Bone marrow smear; 40× oil immersion
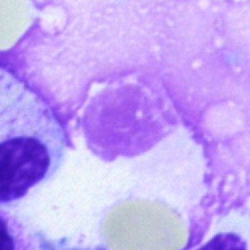 Q: What is shown here?
A: An artefact.